Bone marrow smear
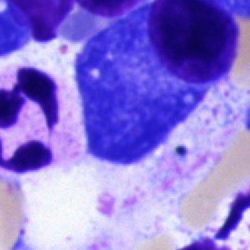

Showing a plasmacyte.